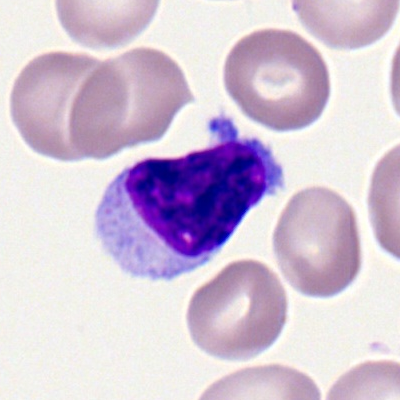

Specimen: peripheral blood film.
Cell: lymphocyte.